40× oil immersion. Bone marrow aspirate smear. Field centered on one cell
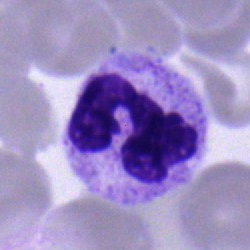

Q: What type of cell is this?
A: Segmented neutrophil.